Romanowsky-stained · peripheral blood film.
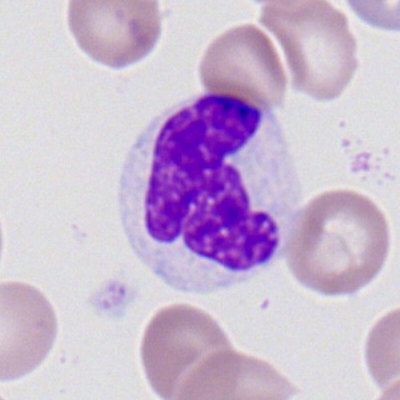
Cell type — segmented neutrophil.